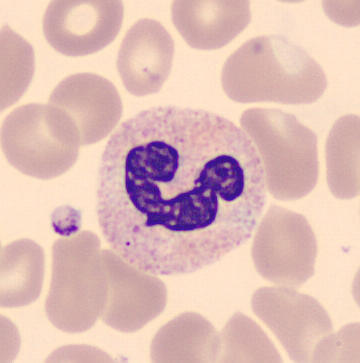

{"cell_type": "band-form neutrophil", "lineage": "myeloid"}
Acquisition: Peripheral blood film.